Bone marrow aspirate smear · cropped around one cell.
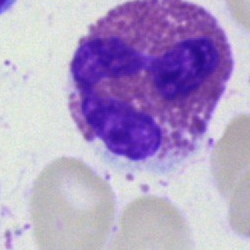 Morphological class = eosinophil.